Image size 250×250; bone marrow smear — 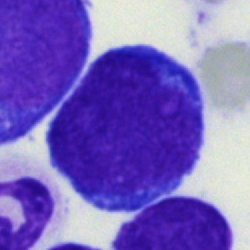Specimen: bone marrow aspirate smear.
Morphological class: blast.